Bone marrow smear; brightfield microscopy, 40× oil immersion:
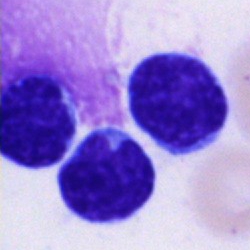A lymphocyte.